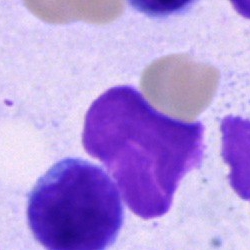Impression — lymphocyte.